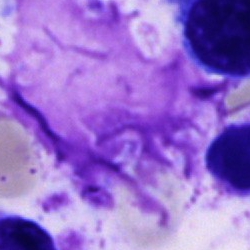Q: What is shown here?
A: Artefact.